Bone marrow smear · 250×250 px · cropped around one cell: 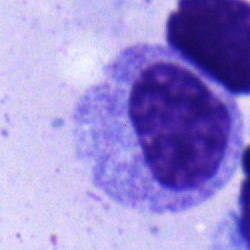Morphological class = myelocyte.